Bone marrow smear
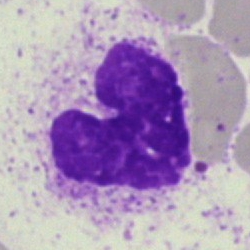

Q: What is shown here?
A: An artefact.